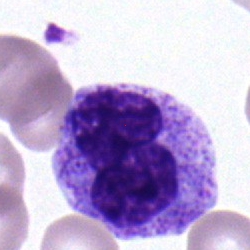 Metamyelocyte.